Bone marrow smear
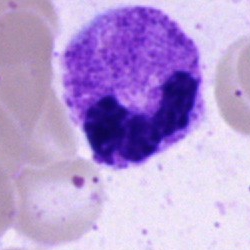 Morphology consistent with a segmented neutrophil.